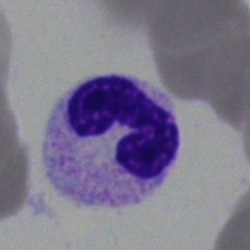

Q: What cell is this?
A: Stab cell.